Bone marrow aspirate smear.
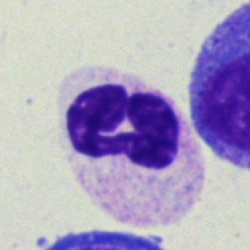
The cell shown is a polymorphonuclear neutrophil.